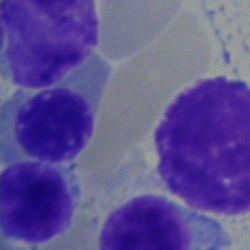
Specimen: bone marrow aspirate smear.
Cell type: erythroblast.
Lineage: erythroid.